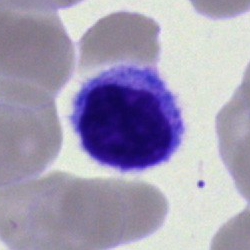 A lymphocyte.